Bone marrow smear.
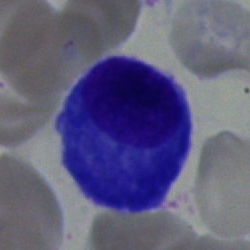Plasma cell.